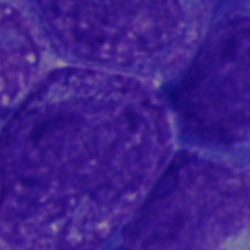 Classification: blast cell.